Bone marrow smear.
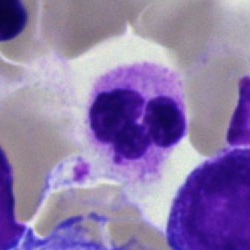Classification = neutrophil (segmented).